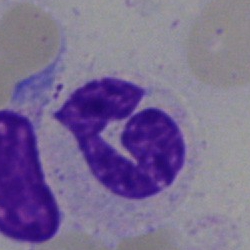

This is a neutrophil (segmented).